Bone marrow aspirate smear. 250 by 250 pixels: 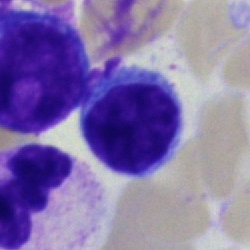

Impression — lymphocyte.